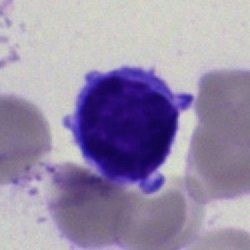 Cell = lymphocyte.